Single-cell crop; bone marrow smear — 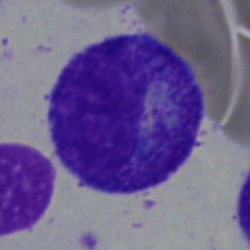

Impression — progranulocyte.